Single-cell crop; bone marrow aspirate smear: 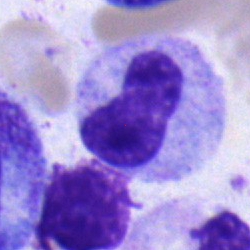
Specimen: bone marrow aspirate smear.
Cell: metamyelocyte.
Lineage: myeloid.